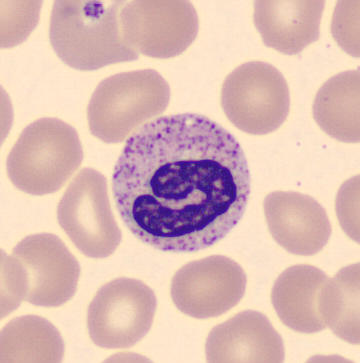 The morphological class is stab cell.

Acquisition: Image size 360×363. Single-cell crop. Peripheral blood smear.